Bone marrow smear.
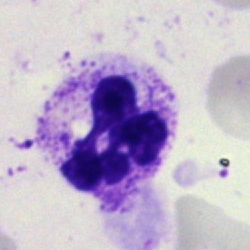

Q: Identify the cell.
A: A polymorphonuclear neutrophil.